Brightfield, 40× oil-immersion objective. Bone marrow smear. Pappenheim-stained — 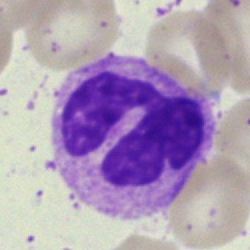
Cell = segmented neutrophil.